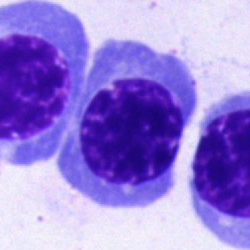Q: What cell is this?
A: Erythroblast.